Bone marrow smear
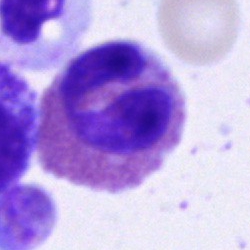 Eosinophil.